Bone marrow aspirate smear · 40× objective, oil immersion — 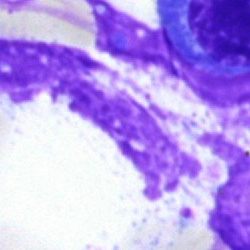
Cell: artefact.